Bone marrow smear — 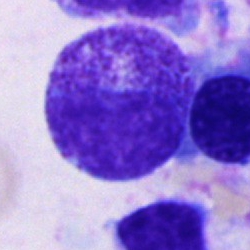

Cell at the center identified as a progranulocyte.